Brightfield microscopy, 40× oil immersion. Bone marrow aspirate smear
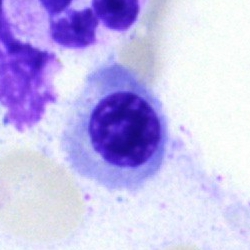 Impression → normoblast.